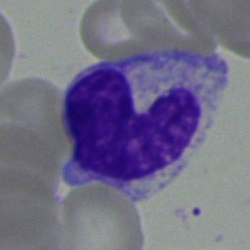

Q: What is the morphological classification of this cell?
A: This is a band-form neutrophil.